Bone marrow aspirate smear — 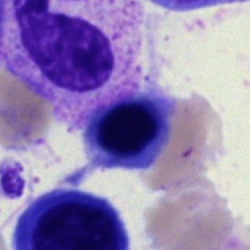

Morphology → nucleated red blood cell.